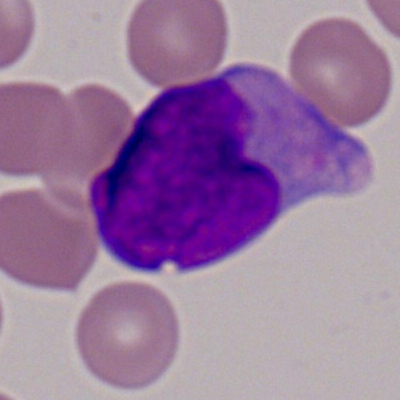

Specimen: peripheral blood smear.
Cell: myeloid blast.
Lineage: myeloid.